Bone marrow smear: 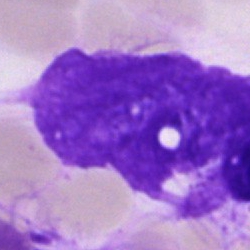 Q: What is shown here?
A: An artifact.